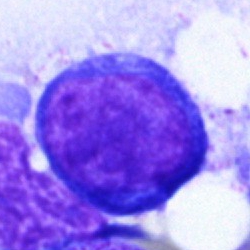

Cell — pronormoblast.